Bone marrow smear: 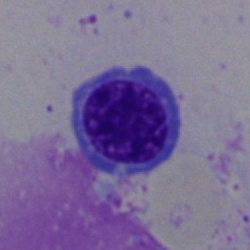

Q: What type of cell is this?
A: It is a normoblast.